Bone marrow aspirate smear:
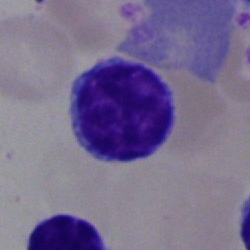

Morphological class = lymphocyte.